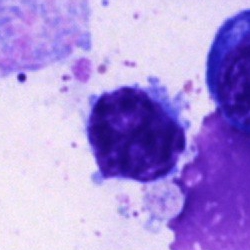
Specimen: bone marrow smear.
Cell: lymphocyte.
Lineage: lymphoid.